Brightfield, 40× oil-immersion objective; bone marrow smear
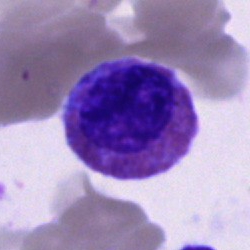

Morphological class: eosinophilic granulocyte.